Bone marrow aspirate smear · single-cell crop:
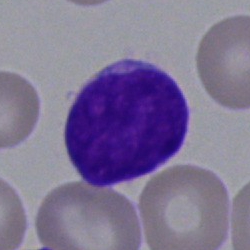Morphology → blast.